40× objective, oil immersion · Pappenheim-stained · bone marrow smear:
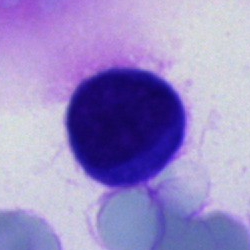 Specimen: bone marrow aspirate smear.
Classification: unidentifiable cell.